250×250 · bone marrow smear · MGG-stained — 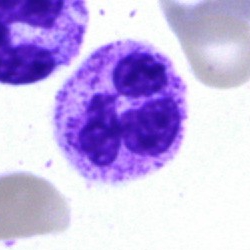 This is a segmented neutrophil.